Bone marrow smear — 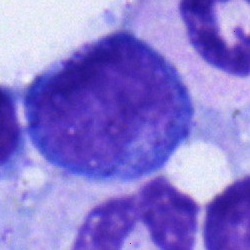 The cell shown is a progranulocyte.